Cropped around one cell; bone marrow aspirate smear:
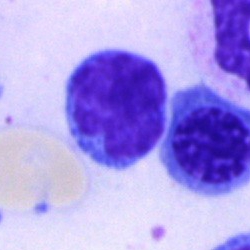

Classification: lymphocyte.